Bone marrow smear:
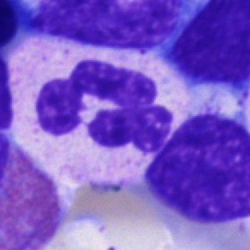

The cell shown is a neutrophil (segmented).